Cell of interest centered in the field; bone marrow smear; brightfield, 40× oil-immersion objective — 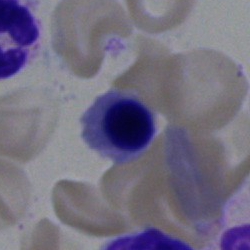
Classification: nucleated red blood cell.